Bone marrow aspirate smear
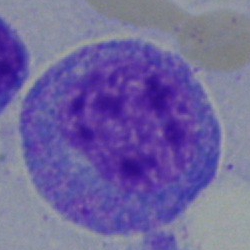
Q: What is shown here?
A: A promyelocyte.